Bone marrow smear
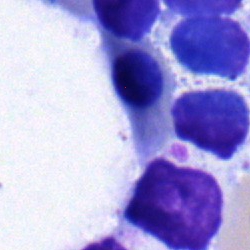

Erythroblast.